Bone marrow smear
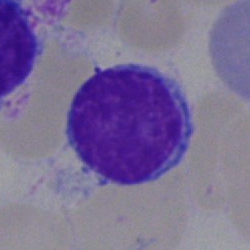Cell at the center identified as a lymphocyte.